Bone marrow smear — 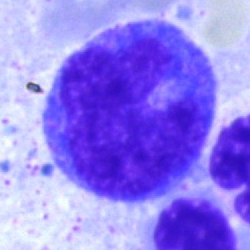

Q: What cell is this?
A: A progranulocyte.